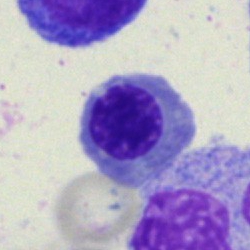 Cell type: erythroblast.